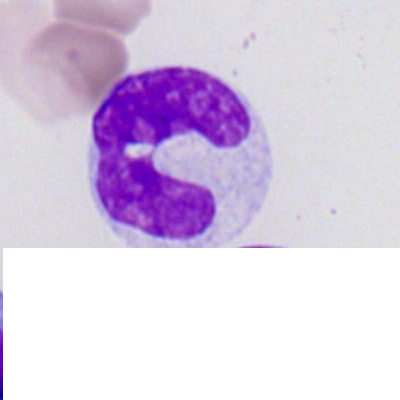Cell: neutrophil (band).